Bone marrow aspirate smear · cell of interest centered in the field: 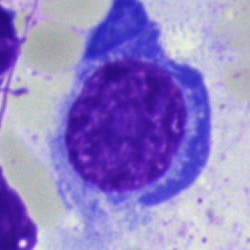
The classification is plasma cell.